Peripheral blood smear — 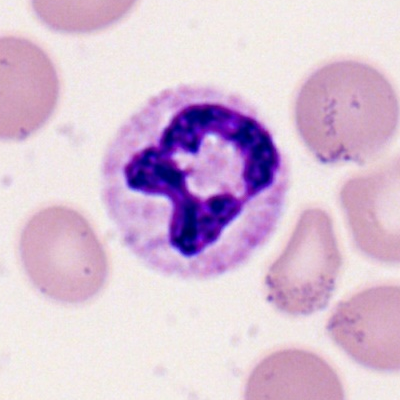
Morphological class — segmented neutrophil.